Bone marrow smear. Field centered on one cell — 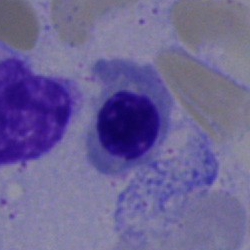 Morphology — erythroblast.